Bone marrow aspirate smear.
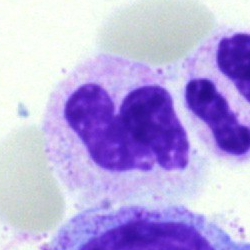
Specimen: bone marrow aspirate smear.
Cell: neutrophil (segmented).